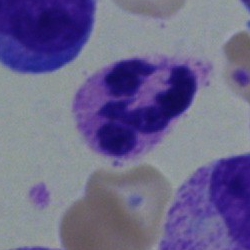 Impression → polymorphonuclear neutrophil.